Field centered on one cell · bone marrow aspirate smear · May-Grünwald-Giemsa/Pappenheim stain — 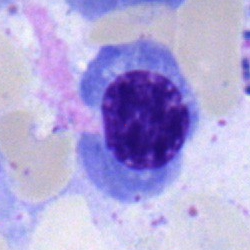

Q: Identify the cell.
A: Nucleated red blood cell.